Bone marrow aspirate smear:
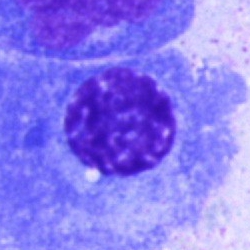 A plasmacyte.